Peripheral blood film; field centered on one cell.
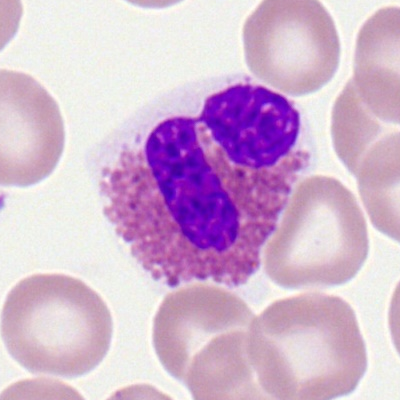 This is an eosinophilic granulocyte.